Bone marrow aspirate smear:
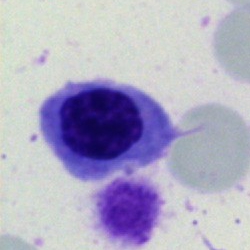
Showing a nucleated red cell.